Peripheral blood smear:
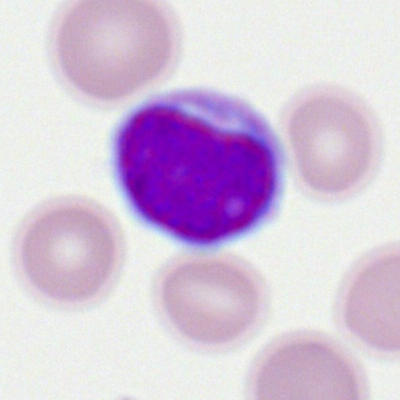

Cell type = typical lymphocyte.